Bone marrow aspirate smear; May-Grünwald-Giemsa/Pappenheim stain — 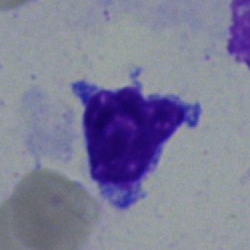Cell at the center identified as a lymphocyte.